Brightfield, 40× oil-immersion objective. Bone marrow aspirate smear
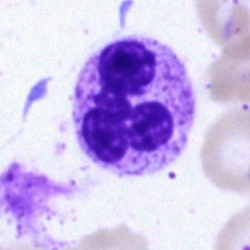 {"cell_type": "polymorphonuclear neutrophil", "lineage": "myeloid"}